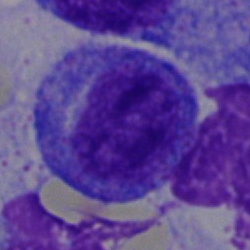

The morphological class is progranulocyte.